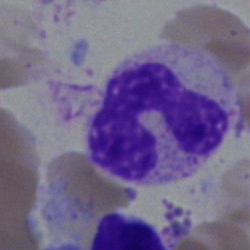 Classification = neutrophil (band).